Bone marrow smear:
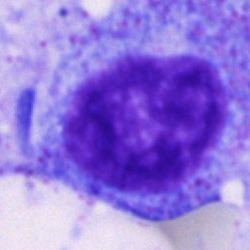
Specimen: bone marrow aspirate smear.
Classification: progranulocyte.